Bone marrow smear:
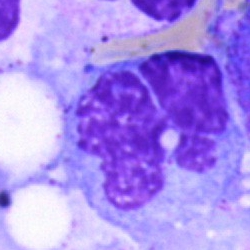

Cell type = monocyte.